Bone marrow smear:
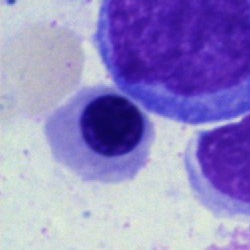

Morphology consistent with an erythroblast.